250×250; bone marrow aspirate smear: 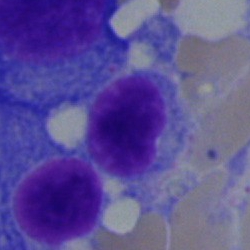

The classification is lymphocyte.